Bone marrow aspirate smear · cropped around one cell — 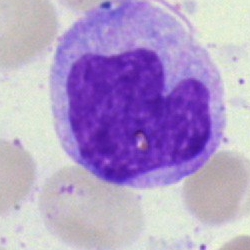

A monocyte.